May-Grünwald-Giemsa/Pappenheim stain · bone marrow aspirate smear · field centered on one cell.
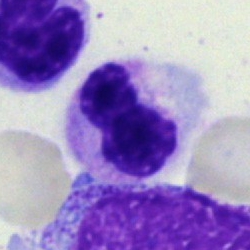 Cell at the center identified as a band-form neutrophil.